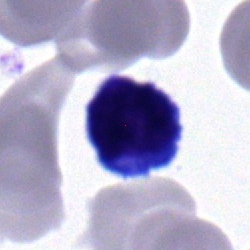

Cell at the center identified as a lymphocyte.